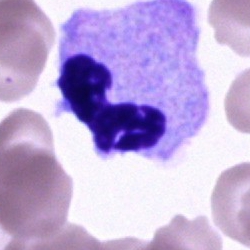Impression — segmented neutrophil.